Bone marrow aspirate smear. Brightfield microscopy, 40× oil immersion.
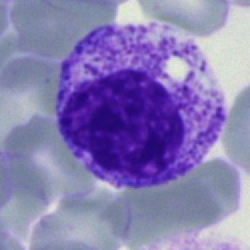

Specimen: bone marrow aspirate smear.
Morphological class: myelocyte.
Lineage: myeloid.